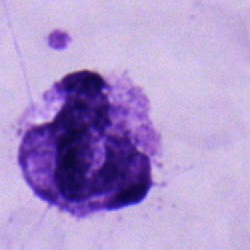 Q: What cell is this?
A: It is a polymorphonuclear neutrophil.